Bone marrow aspirate smear · cropped around one cell: 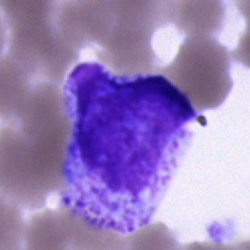
Morphology consistent with an artifact.